Bone marrow smear — 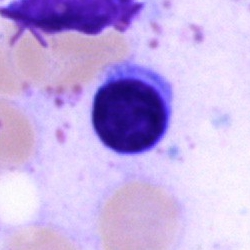
Morphology → lymphocyte.